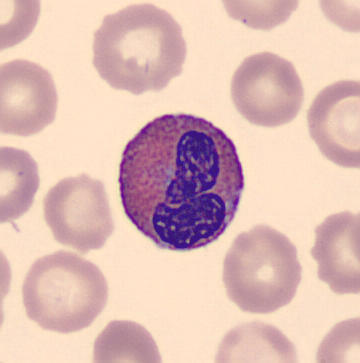
Morphology consistent with an eosinophilic granulocyte.